Peripheral blood smear. CellaVision DM96.
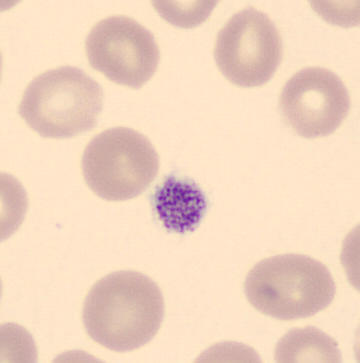Q: What is shown here?
A: Thrombocyte.